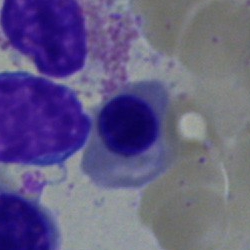

Specimen: bone marrow smear.
Classification: normoblast.
Lineage: erythroid.